Bone marrow smear · MGG-stained.
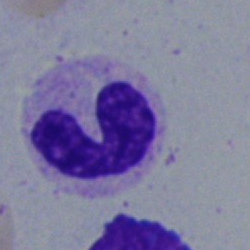
Morphology → band-form neutrophil.